Single-cell crop · bone marrow aspirate smear · 250×250 px.
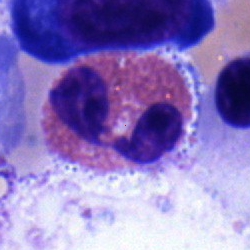
The cell shown is an eosinophil.